Bone marrow aspirate smear. 250×250: 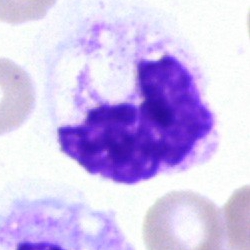 Segmented neutrophil.